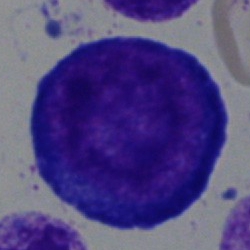 Morphology consistent with a proerythroblast.